Bone marrow aspirate smear.
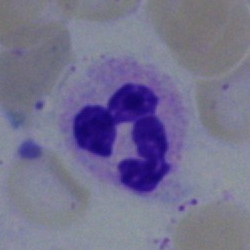

Cell: neutrophil (segmented).